Bone marrow smear · 40× oil immersion:
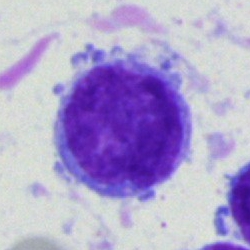

Q: What type of cell is this?
A: Lymphocyte.